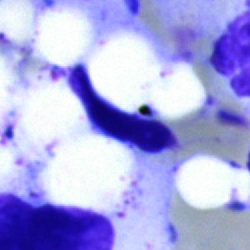Q: What is shown here?
A: It is an artefact.